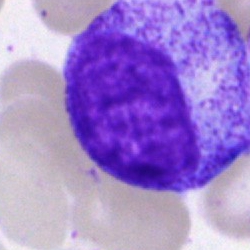
Bone marrow smear showing a promyelocyte.